Field centered on one cell; 400 by 400 pixels; peripheral blood film: 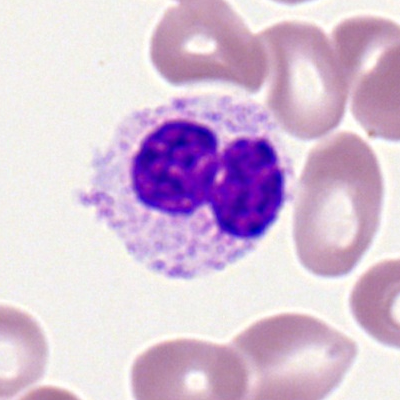 Specimen: peripheral blood film.
Cell: neutrophil (segmented).
Lineage: myeloid.